Bone marrow aspirate smear:
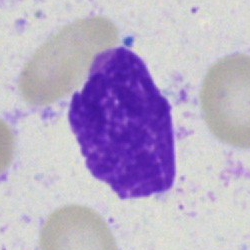Morphology consistent with an artifact.